May-Grünwald-Giemsa/Pappenheim stain. Bone marrow smear
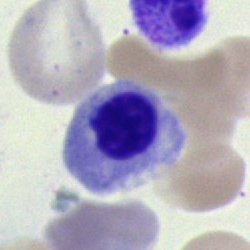 Q: What type of cell is this?
A: This is an erythroblast.